Bone marrow aspirate smear. May-Grünwald-Giemsa/Pappenheim stain — 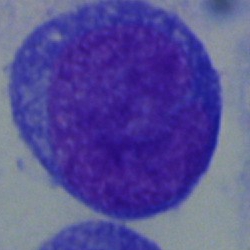Q: Which cell type is shown here?
A: It is a blast cell.